Bone marrow smear. Single-cell crop: 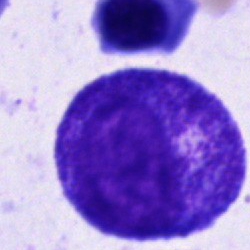 The cell shown is a promyelocyte.